40× oil immersion · bone marrow smear · 250×250 px — 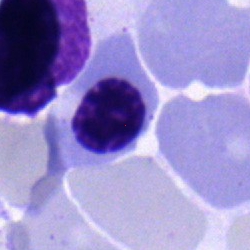

An erythroblast.